Bone marrow aspirate smear; 250×250 px; cropped around one cell.
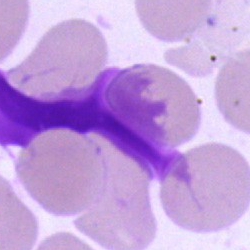

The cell shown is an artifact.